Single-cell crop; brightfield, 40× oil-immersion objective; bone marrow smear
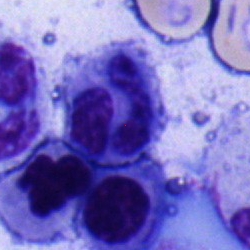

The cell shown is a polymorphonuclear neutrophil.